Peripheral blood smear:
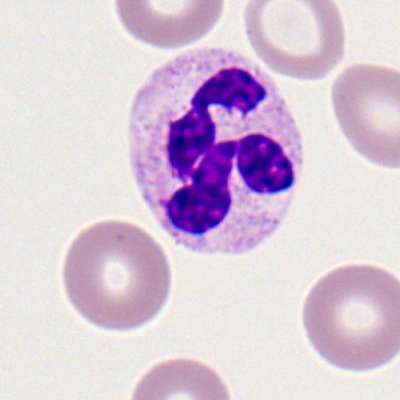Q: What cell is this?
A: This is a segmented neutrophil.